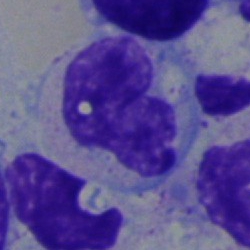
Classification = monocyte.